Bone marrow aspirate smear.
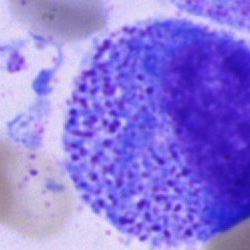

Q: What is the morphological classification of this cell?
A: This is a promyelocyte.